Bone marrow smear
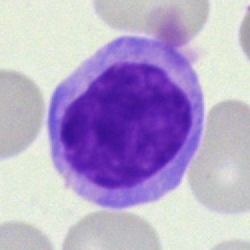
Cell at the center identified as a lymphocyte.